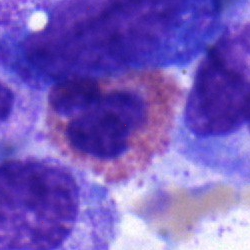
Cell — eosinophilic granulocyte.